Bone marrow smear · brightfield microscopy, 40× oil immersion — 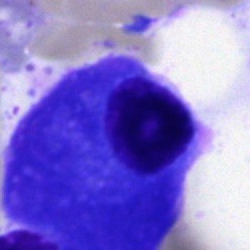 Morphology → plasma cell.